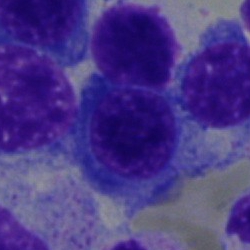A nucleated red cell.